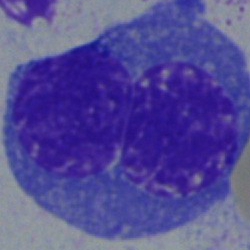

Morphology — nucleated red blood cell.